Bone marrow aspirate smear — 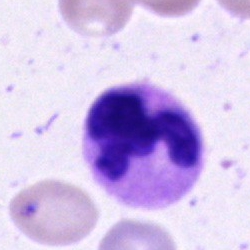 Morphology consistent with a segmented neutrophil.